Cell of interest centered in the field. Bone marrow smear:
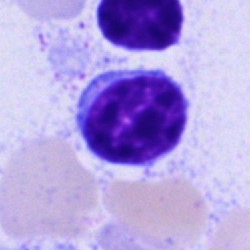
The morphological class is lymphocyte.